Bone marrow smear. Single-cell crop:
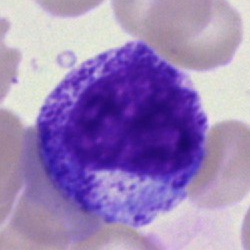Q: What is the morphological classification of this cell?
A: This is a progranulocyte.